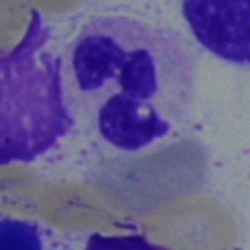 Specimen: bone marrow aspirate smear.
Cell: neutrophil (segmented).
Lineage: myeloid.